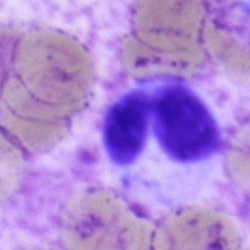
Bone marrow smear showing a neutrophil (segmented).